Bone marrow aspirate smear.
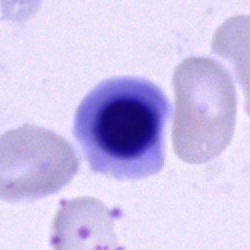

Impression — nucleated red cell.